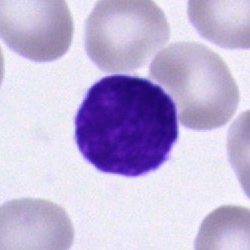

Cell = lymphocyte.